Bone marrow smear — 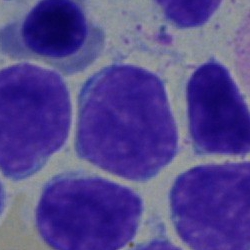
Lymphocyte.